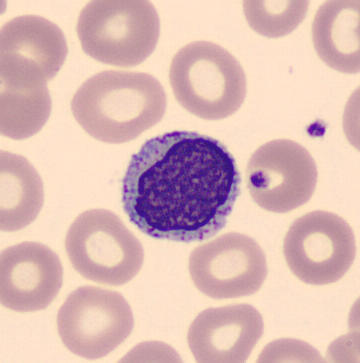 Specimen: peripheral blood smear.
Classification: lymphocyte.